Bone marrow smear: 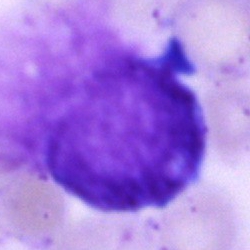
Q: What is shown here?
A: It is an artefact.